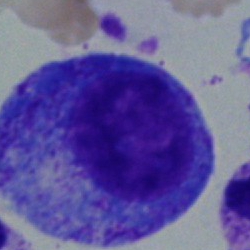 Morphology — promyelocyte.